MGG-stained · single-cell crop · bone marrow smear: 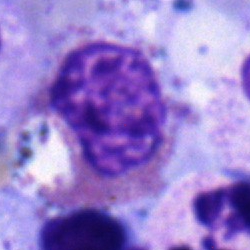 Cell type = eosinophilic granulocyte.